Image size 250×250 · bone marrow aspirate smear
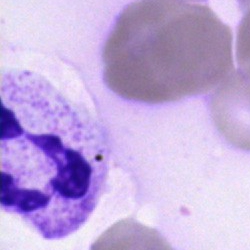
Morphological class = segmented neutrophil.